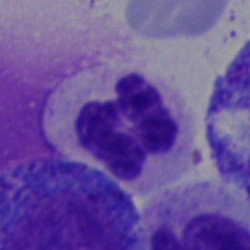

Q: Which cell type is shown here?
A: This is a segmented neutrophil.